Bone marrow smear · brightfield, 40× oil-immersion objective · single-cell crop: 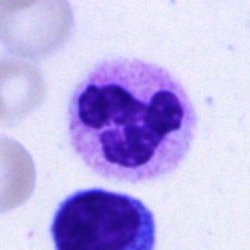

The cell shown is a polymorphonuclear neutrophil.